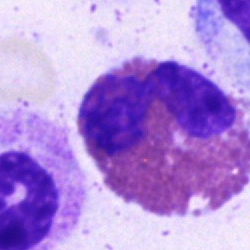
Q: Identify the cell.
A: This is an eosinophil.